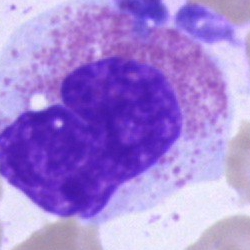Bone marrow aspirate smear, cell at the center — eosinophilic granulocyte.